Bone marrow smear:
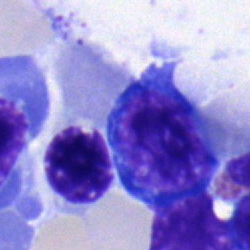

A nucleated red cell.